Bone marrow aspirate smear — 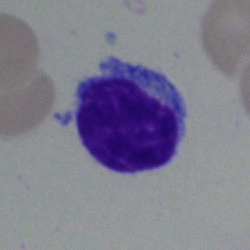
Cell at the center identified as a lymphocyte.